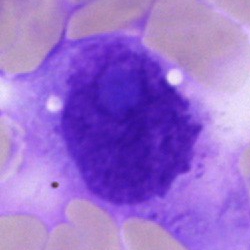 Impression — artefact.